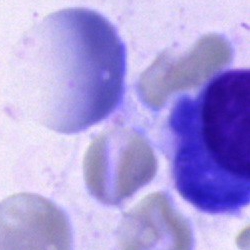

Cell at the center identified as a plasmacyte.